Peripheral blood smear:
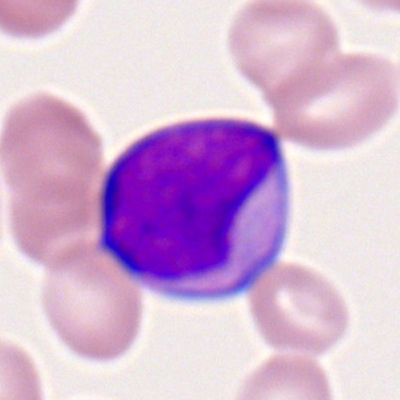Morphology consistent with a myeloid blast.